Bone marrow aspirate smear · cell of interest centered in the field — 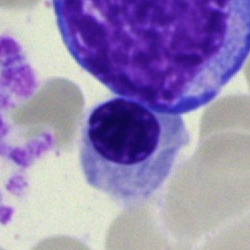 Morphology consistent with a normoblast.